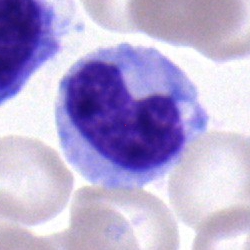
Single-cell crop from a bone marrow smear: neutrophil (band).